Bone marrow aspirate smear. Field centered on one cell. May-Grünwald-Giemsa stain:
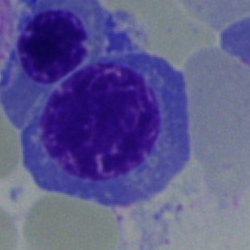This is a normoblast.